Bone marrow smear: 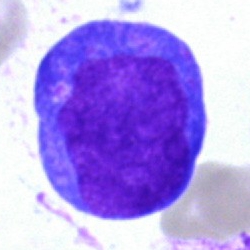 Classification = progranulocyte.